Bone marrow smear
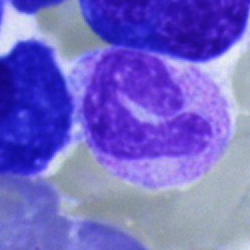Cell type: polymorphonuclear neutrophil.